Bone marrow aspirate smear
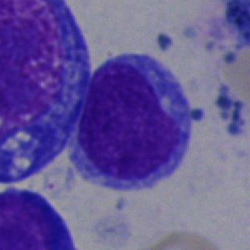 Classification: lymphocyte.